Bone marrow aspirate smear; May-Grünwald-Giemsa stain; field centered on one cell.
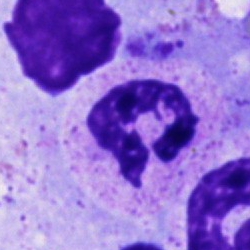
Impression — polymorphonuclear neutrophil.